Bone marrow aspirate smear. 40× objective, oil immersion
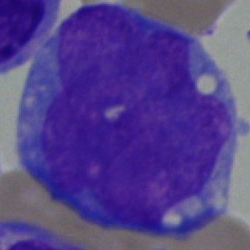

Q: Which cell type is shown here?
A: This is a blast.